Bone marrow aspirate smear:
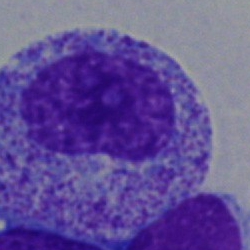 This is a myelocyte.